Bone marrow smear
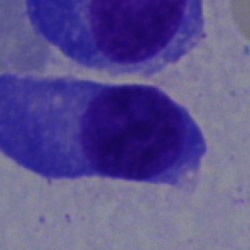

Q: What cell is this?
A: This is a plasmacyte.